250×250 px · bone marrow smear.
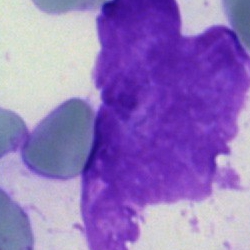
The cell is artefact.